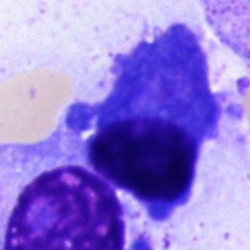 Single-cell crop from a bone marrow smear: plasma cell.